Field centered on one cell. Bone marrow aspirate smear — 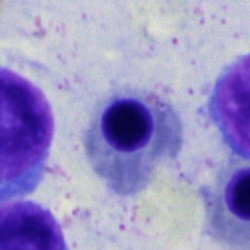

Q: What is shown here?
A: A nucleated red blood cell.